Bone marrow smear
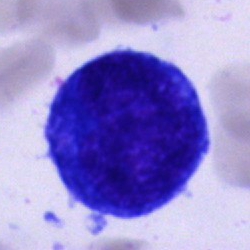
Specimen: bone marrow aspirate smear.
Cell: unidentifiable cell.